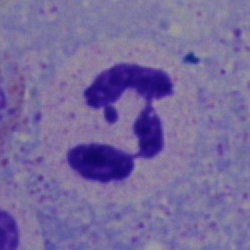

Morphology → segmented neutrophil.